Bone marrow aspirate smear; brightfield, 40× oil-immersion objective — 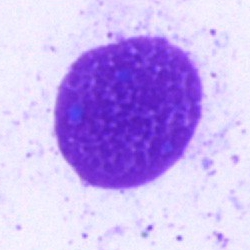Showing an artifact.